40× objective, oil immersion; bone marrow smear — 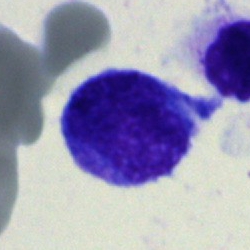Q: What type of cell is this?
A: It is a blast.